Single-cell crop; brightfield microscopy, 40× oil immersion; bone marrow smear:
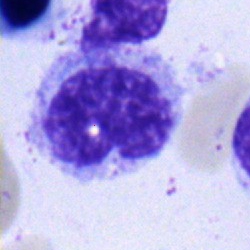Specimen: bone marrow aspirate smear.
Cell type: metamyelocyte.
Lineage: myeloid.